Single-cell crop. Bone marrow aspirate smear. MGG-stained — 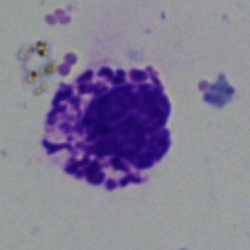Specimen: bone marrow aspirate smear.
Classification: basophilic granulocyte.
Lineage: myeloid.